May Grünwald-Giemsa stain. Peripheral blood smear. 360×363.
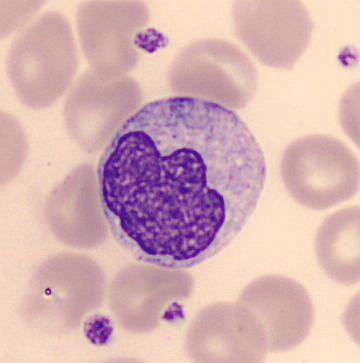Q: What is this?
A: This is a monocyte.